Bone marrow aspirate smear:
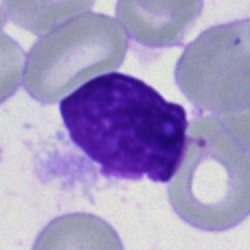
Morphological class — artifact.